40× objective, oil immersion. Field centered on one cell. Bone marrow aspirate smear
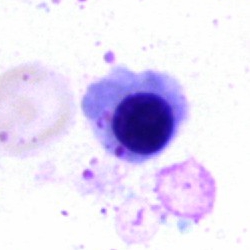

Specimen: bone marrow smear.
Morphological class: nucleated red blood cell.